Bone marrow aspirate smear
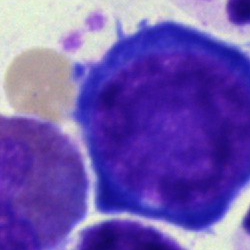
This is a pronormoblast.